250×250 px · single-cell crop · bone marrow aspirate smear — 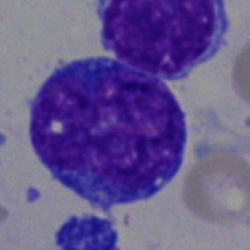 Morphology → blast cell.